Bone marrow smear; 40× oil immersion: 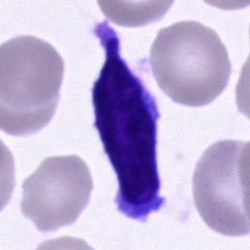 Q: What cell is this?
A: A lymphocyte.